Bone marrow aspirate smear. 250×250 px.
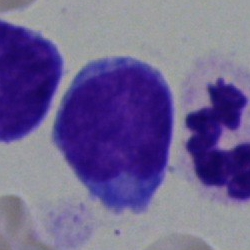{"cell_type": "lymphocyte", "lineage": "lymphoid"}